May-Grünwald-Giemsa/Pappenheim stain · bone marrow smear.
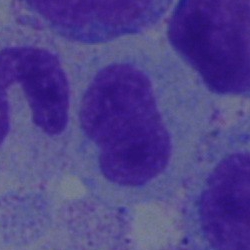 Classification = metamyelocyte.